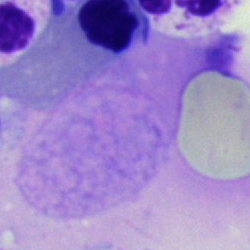{"cell_type": "artefact"}